Field centered on one cell; 250 by 250 pixels; bone marrow smear: 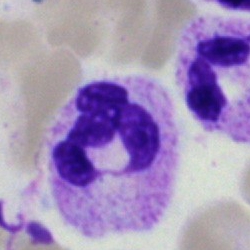

Morphology consistent with a polymorphonuclear neutrophil.